Bone marrow aspirate smear
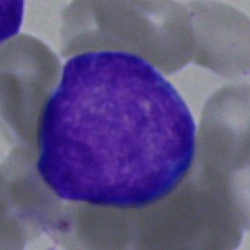

Classification = blast.